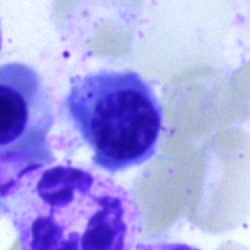
A nucleated red cell on a bone marrow smear.